250×250 px. Bone marrow smear: 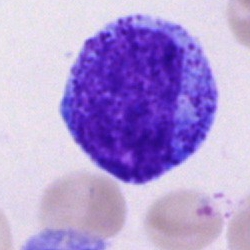 Specimen: bone marrow aspirate smear.
Morphological class: promyelocyte.